Bone marrow smear
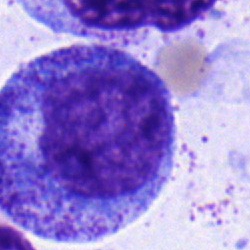 The cell type is promyelocyte.